Single-cell crop · bone marrow aspirate smear: 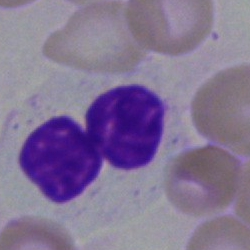
Morphology consistent with a polymorphonuclear neutrophil.